Bone marrow smear
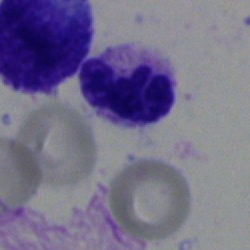

Q: What is the morphological classification of this cell?
A: Polymorphonuclear neutrophil.